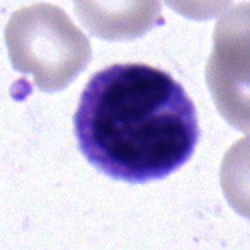Cell at the center identified as a monocyte.